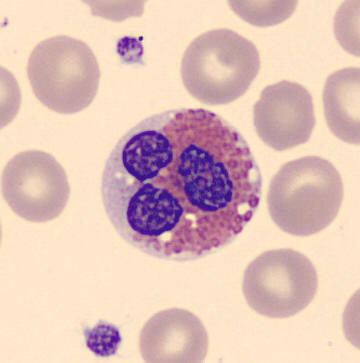 Cell of interest centered in the field; peripheral blood film. The morphological class is eosinophilic granulocyte.